Bone marrow smear.
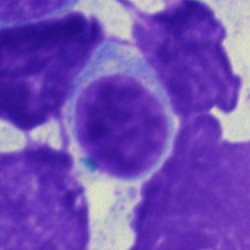

Specimen: bone marrow smear.
Cell type: lymphocyte.
Lineage: lymphoid.